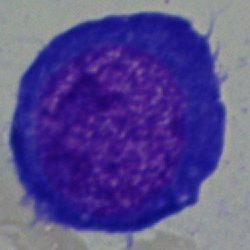 Single-cell crop from a bone marrow smear: pronormoblast.